May-Grünwald-Giemsa stain. Bone marrow aspirate smear — 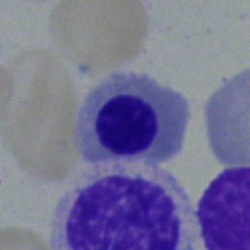Classification = erythroblast.